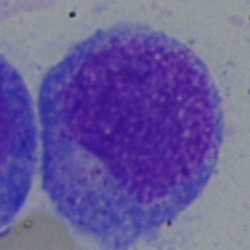
Specimen: bone marrow smear.
Morphological class: promyelocyte.
Lineage: myeloid.